250 by 250 pixels. Bone marrow smear: 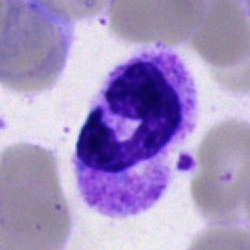
Polymorphonuclear neutrophil.